Bone marrow aspirate smear — 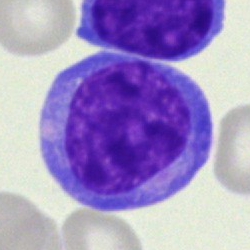 {"cell_type": "immature lymphocyte"}